40× objective, oil immersion; bone marrow aspirate smear:
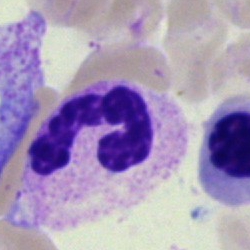Q: Identify the cell.
A: Segmented neutrophil.